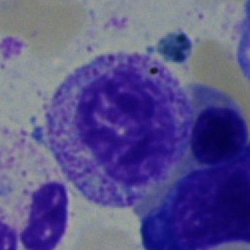

A myelocyte.